May-Grünwald-Giemsa stain; brightfield, 40× oil-immersion objective; bone marrow aspirate smear — 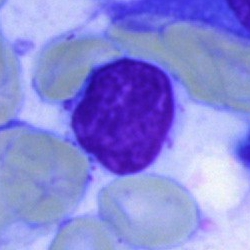
Impression — artifact.